Bone marrow smear — 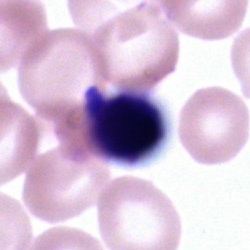
An artefact.